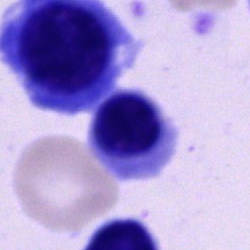

A nucleated red cell.